Bone marrow aspirate smear.
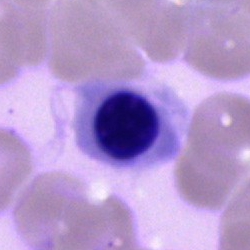 A nucleated red cell.